May-Grünwald-Giemsa/Pappenheim stain; bone marrow smear
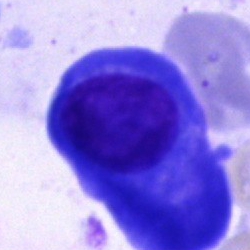 Cell type: plasma cell.